Peripheral blood smear · field centered on one cell: 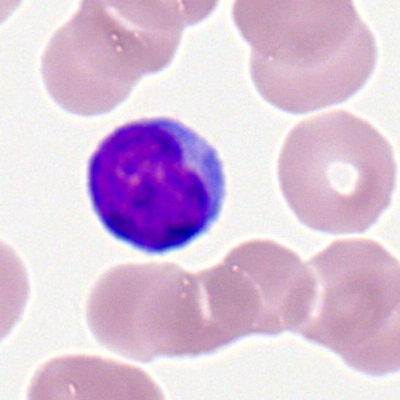
A lymphocyte.